Cell of interest centered in the field · bone marrow aspirate smear.
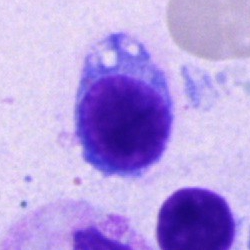
Morphology → lymphocyte.